Bone marrow smear.
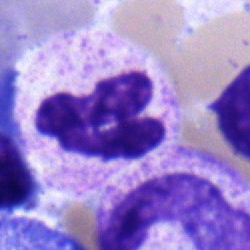
Q: Identify the cell.
A: Segmented neutrophil.